Brightfield, 40× oil-immersion objective. Bone marrow smear. 250×250 px — 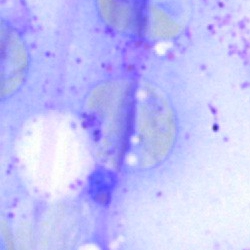 Q: What is shown here?
A: Artifact.